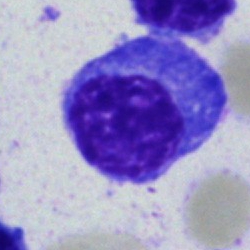

Classification: plasma cell.